Bone marrow aspirate smear
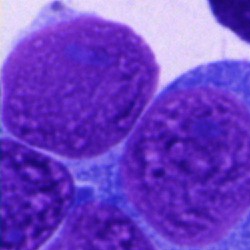

Morphology consistent with an artifact.